Bone marrow aspirate smear.
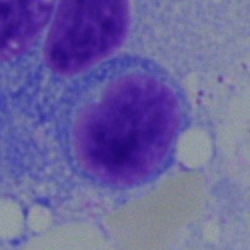
This is a lymphocyte.